Bone marrow smear — 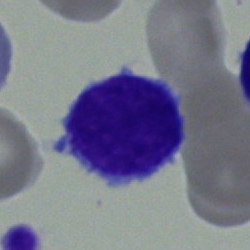 {"cell_type": "lymphocyte", "lineage": "lymphoid"}